250 by 250 pixels. Bone marrow smear: 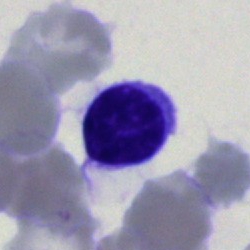 The cell type is lymphocyte.